Peripheral blood film
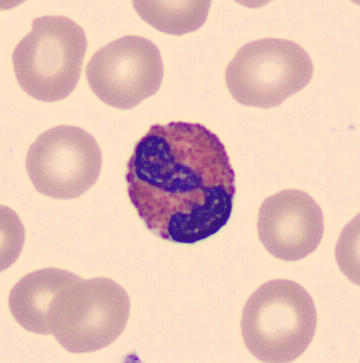

Specimen: peripheral blood smear.
Cell type: eosinophilic granulocyte.